Bone marrow smear
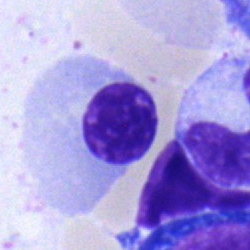Classification = normoblast.